Bone marrow aspirate smear; 40× objective, oil immersion; 250×250.
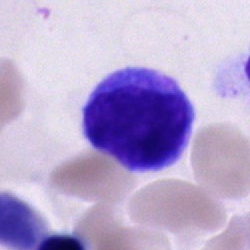 A lymphocyte.